Bone marrow aspirate smear. Pappenheim-stained
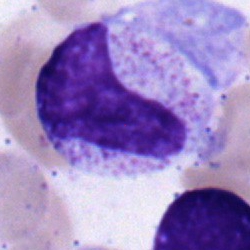Cell: myelocyte.